100× objective, oil immersion; peripheral blood film: 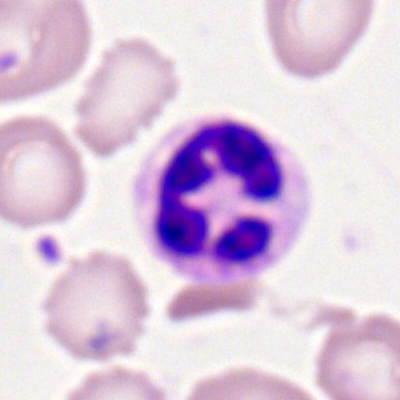Morphological class: polymorphonuclear neutrophil.